Bone marrow smear
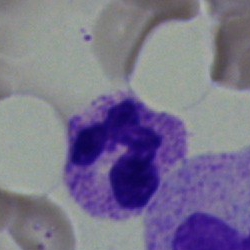
The cell shown is a polymorphonuclear neutrophil.